Bone marrow smear.
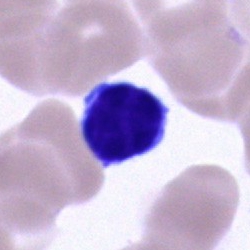Impression — lymphocyte.